Brightfield, 40× oil-immersion objective. Bone marrow aspirate smear. Field centered on one cell:
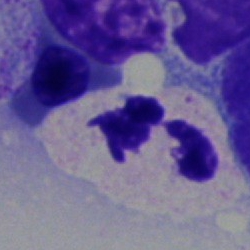
Morphology → segmented neutrophil.